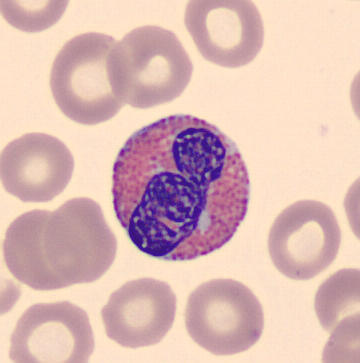 Specimen: peripheral blood film.
Morphological class: eosinophil.
Lineage: myeloid.